Cropped around one cell; bone marrow smear.
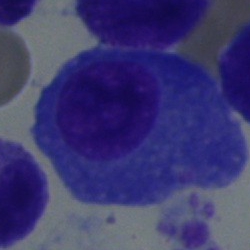

Q: What type of cell is this?
A: Plasma cell.